Bone marrow smear · 250×250 px · 40× oil immersion — 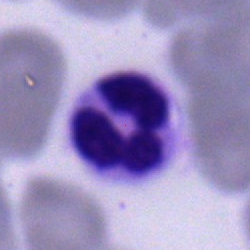
Specimen: bone marrow aspirate smear.
Classification: segmented neutrophil.